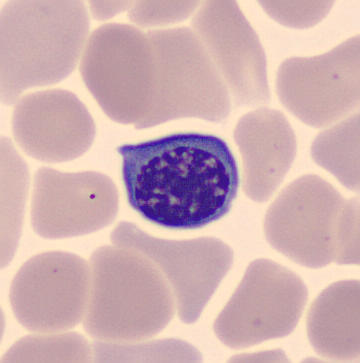

Morphological class = erythroblast.

Image: Peripheral blood film.